Bone marrow aspirate smear:
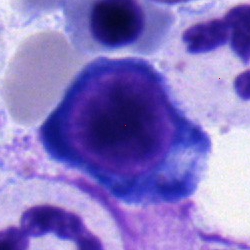A proerythroblast.